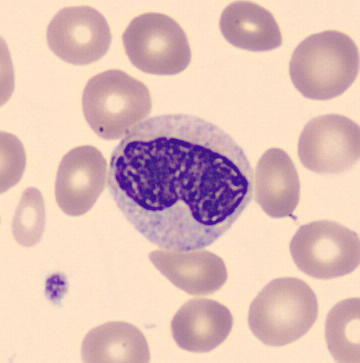
Image: MGG-stained · peripheral blood smear. The cell shown is a metamyelocyte.